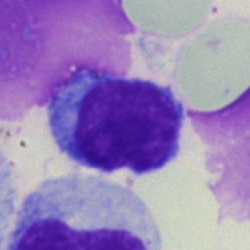
A lymphocyte.